Field centered on one cell; bone marrow aspirate smear
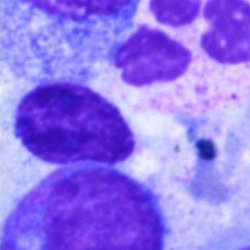Classification — artefact.